Bone marrow aspirate smear; May-Grünwald-Giemsa/Pappenheim stain:
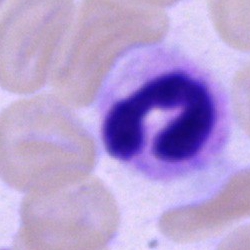
The cell shown is a band neutrophil.